Image size 250×250. Brightfield microscopy, 40× oil immersion. Bone marrow aspirate smear — 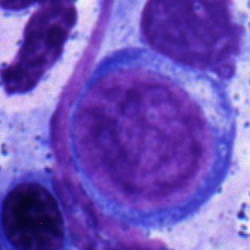

{"cell_type": "proerythroblast"}